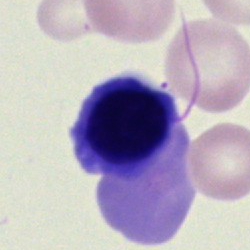Q: What type of cell is this?
A: This is a normoblast.